Bone marrow smear. Cropped around one cell. 250×250: 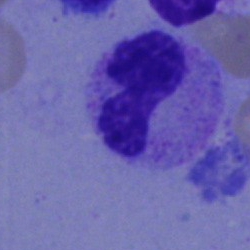 A neutrophil (segmented).